Peripheral blood film: 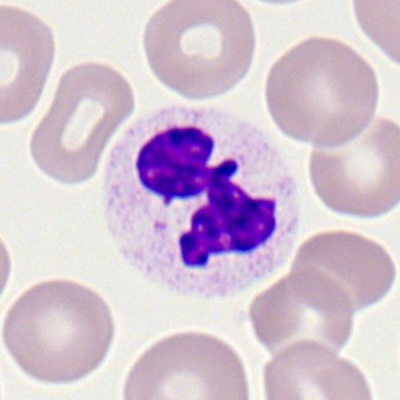 Cell — segmented neutrophil.